Brightfield microscopy, 40× oil immersion · bone marrow aspirate smear
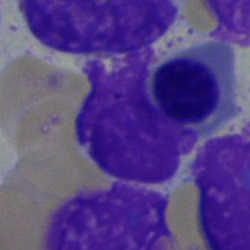Q: What cell is this?
A: An erythroblast.